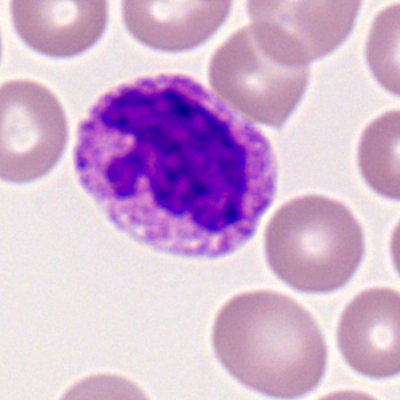

Single-cell crop from a peripheral blood smear: basophilic granulocyte.